Bone marrow smear.
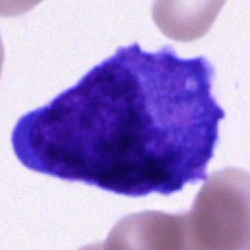

Morphology consistent with an unidentifiable cell.